Bone marrow aspirate smear:
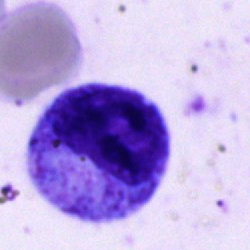

Morphology → promyelocyte.